Cropped around one cell. Bone marrow smear.
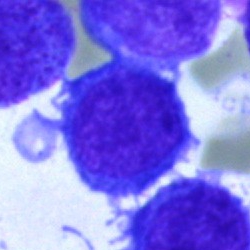
Classification: blast.